Cropped around one cell · bone marrow smear · image size 250×250 — 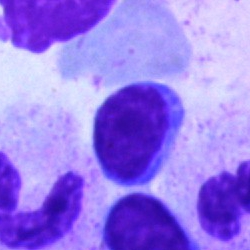Morphology consistent with a lymphocyte.